Bone marrow smear
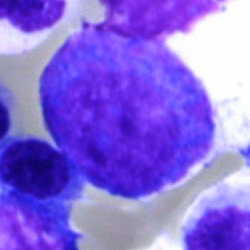The morphological class is promyelocyte.